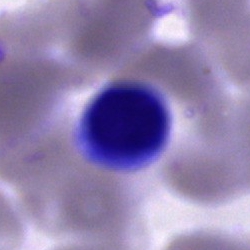

Morphology → unidentifiable cell.